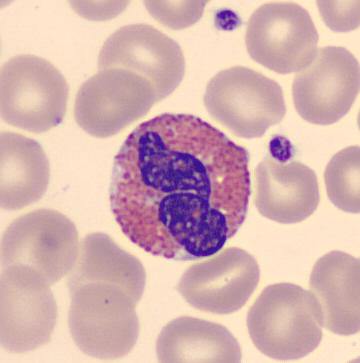
The morphological class is eosinophil.